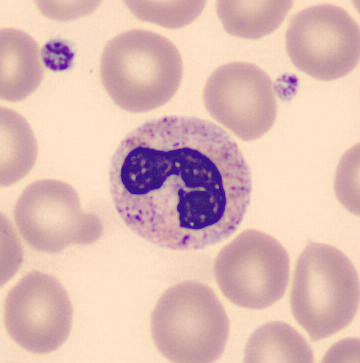 Morphological class = band neutrophil. Preparation: Peripheral blood smear.